Bone marrow smear
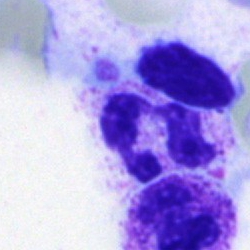
Q: Identify the cell.
A: It is a segmented neutrophil.